Bone marrow smear · May-Grünwald-Giemsa/Pappenheim stain:
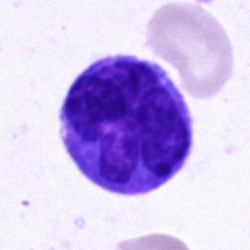Specimen: bone marrow smear.
Morphological class: monocyte.